250×250 px. Brightfield, 40× oil-immersion objective. Bone marrow aspirate smear
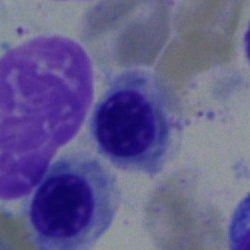
Showing a nucleated red cell.